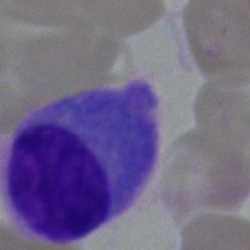

A plasma cell.